Brightfield, 40× oil-immersion objective · bone marrow smear — 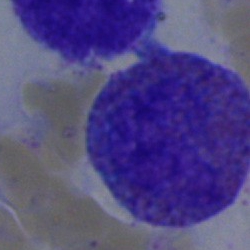
Specimen: bone marrow aspirate smear.
Classification: eosinophilic granulocyte.